250 by 250 pixels · cell of interest centered in the field · bone marrow smear.
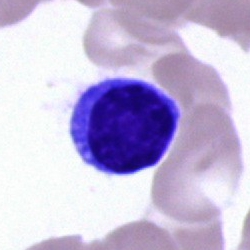 Cell type: lymphocyte.